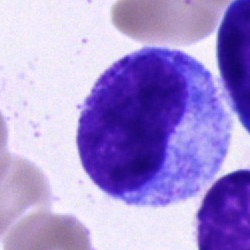{"cell_type": "progranulocyte", "lineage": "myeloid"}